Bone marrow aspirate smear — 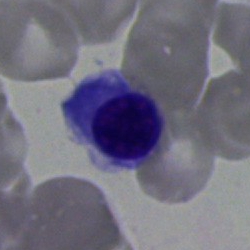This is a normoblast.